Bone marrow aspirate smear; brightfield microscopy, 40× oil immersion
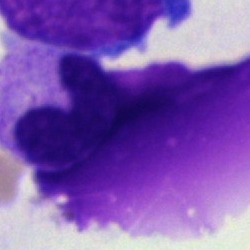 Specimen: bone marrow aspirate smear.
Morphological class: artifact.